Bone marrow aspirate smear · cell of interest centered in the field · brightfield, 40× oil-immersion objective: 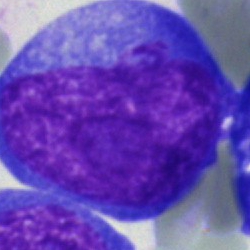Cell at the center identified as a blast.